Bone marrow smear — 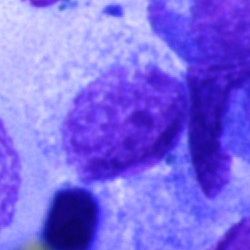{"cell_type": "artifact"}